Peripheral blood smear · Romanowsky stain: 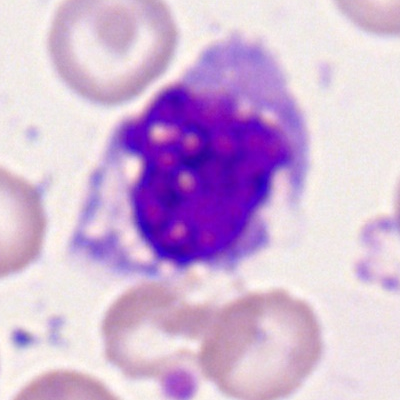
A monocyte.